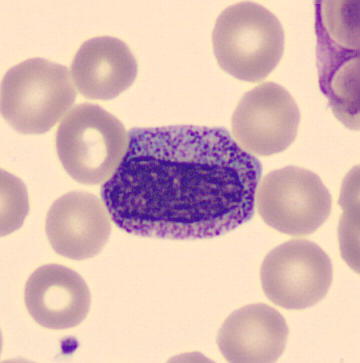 CellaVision DM96. Specimen: peripheral blood smear.
Morphological class: myelocyte.
Lineage: myeloid.